250 by 250 pixels. Bone marrow aspirate smear
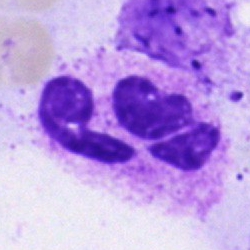 Cell: neutrophil (segmented).